CellaVision DM96; MGG-stained; peripheral blood smear
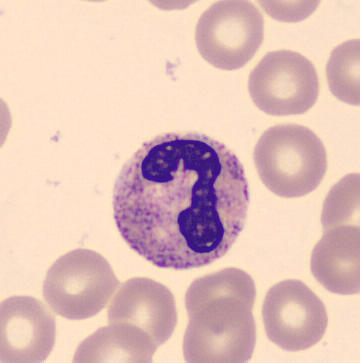Specimen: peripheral blood film.
Cell: neutrophil (segmented).